Bone marrow smear
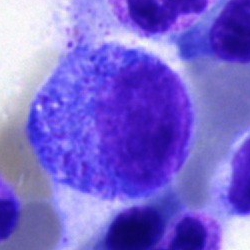Impression — promyelocyte.